Image size 400×400. Peripheral blood film:
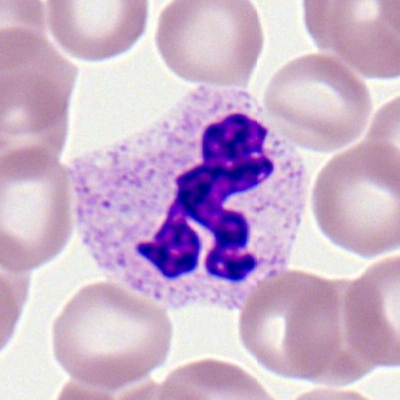
Morphological class = segmented neutrophil.